Bone marrow aspirate smear: 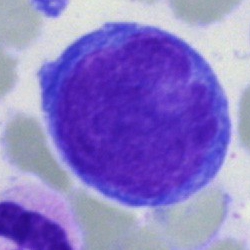

Specimen: bone marrow smear.
Cell: blast.